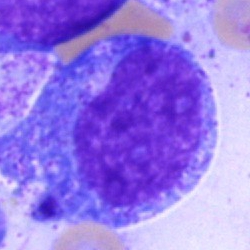

Showing a progranulocyte.